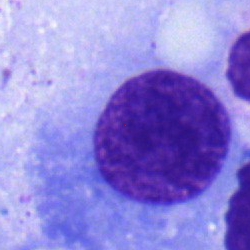
Morphological class — plasmacyte.